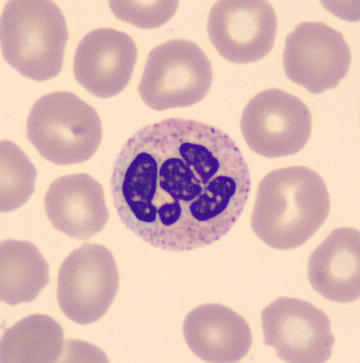 Image: Peripheral blood film.

Showing a segmented neutrophil.